Bone marrow aspirate smear — 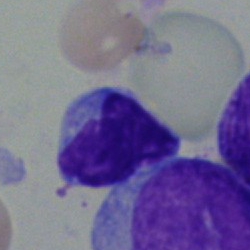
Impression — lymphocyte.